Cropped around one cell. Bone marrow aspirate smear — 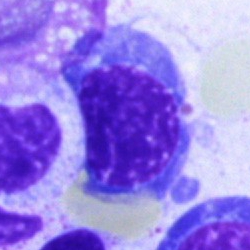This is a normoblast.